Bone marrow smear
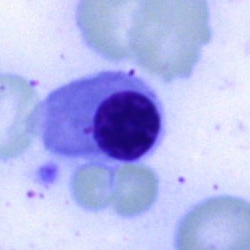

Showing an erythroblast.